M8 digital microscope (Precipoint), 100× oil immersion; peripheral blood smear; 400×400:
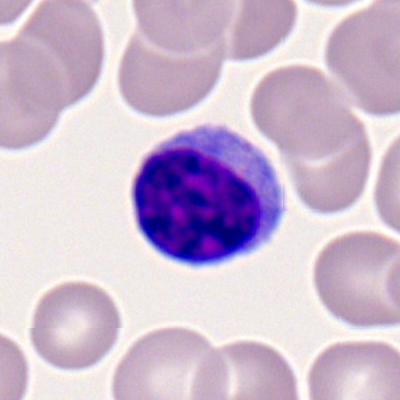Typical lymphocyte.